Bone marrow smear:
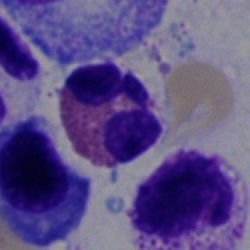 Q: What type of cell is this?
A: It is an eosinophilic granulocyte.